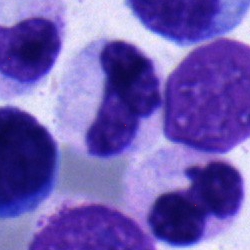Cell = band neutrophil.